Pappenheim-stained. Bone marrow aspirate smear. 250×250 px.
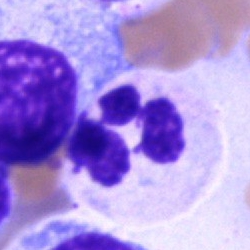 The cell type is segmented neutrophil.